Bone marrow smear — 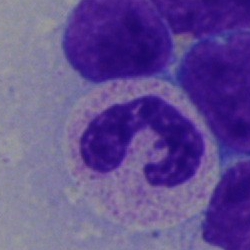
Impression → polymorphonuclear neutrophil.